Bone marrow aspirate smear · 250 by 250 pixels.
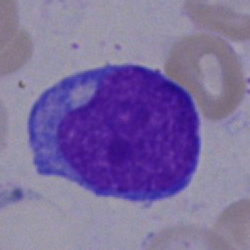 Impression — blast.